Peripheral blood smear · Romanowsky-type stain — 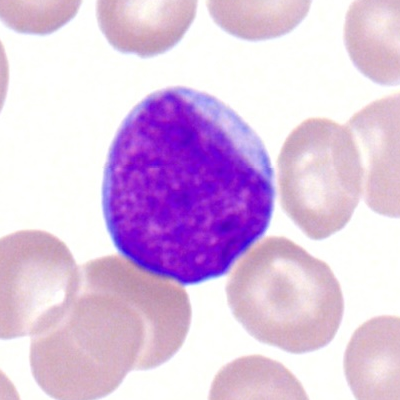This is a myeloblast.